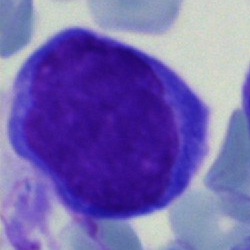
Q: What cell is this?
A: This is a blast.